Bone marrow aspirate smear.
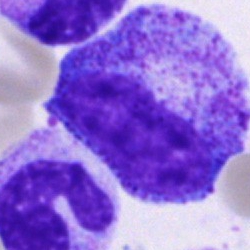Impression → promyelocyte.